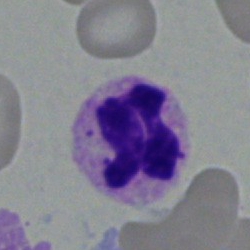
A segmented neutrophil on a bone marrow smear.